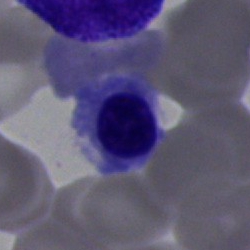 Specimen: bone marrow smear.
Morphological class: nucleated red blood cell.
Lineage: erythroid.